Brightfield, 40× oil-immersion objective · cell of interest centered in the field · bone marrow aspirate smear.
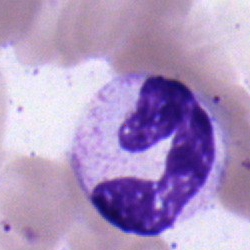Cell type — polymorphonuclear neutrophil.